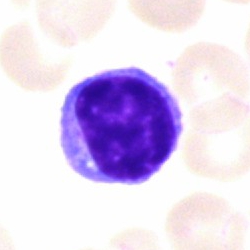
{"cell_type": "lymphocyte"}